Cell of interest centered in the field. Bone marrow aspirate smear — 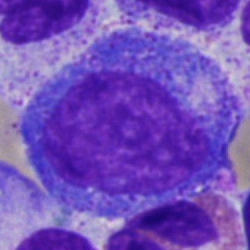Progranulocyte.